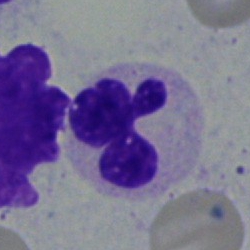A segmented neutrophil on a bone marrow smear.